May-Grünwald-Giemsa stain. Bone marrow smear:
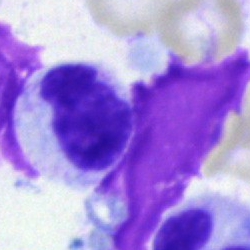 Cell type = metamyelocyte.